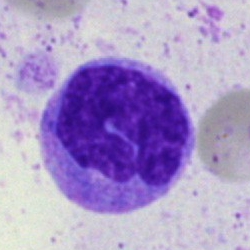

Showing a monocyte.